Single-cell crop. Pappenheim-stained. Bone marrow aspirate smear: 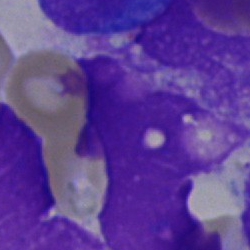
Morphology — artefact.